Bone marrow smear
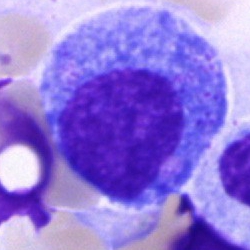
Specimen: bone marrow smear.
Classification: promyelocyte.